Bone marrow smear
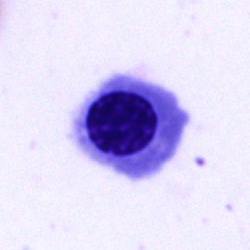

Q: What is shown here?
A: Normoblast.